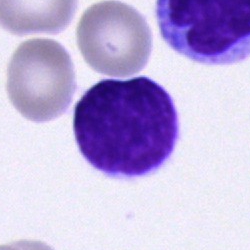

A lymphocyte.